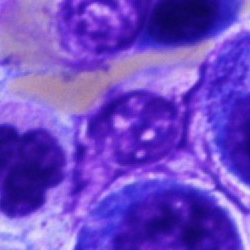 The classification is artifact.